Cropped around one cell; bone marrow aspirate smear — 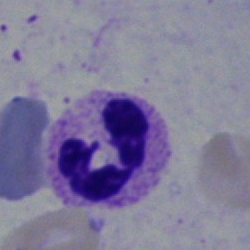

Showing a neutrophil (segmented).